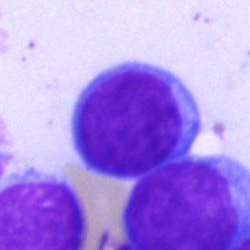

Bone marrow aspirate smear, cell at the center — lymphocyte.